May-Grünwald-Giemsa/Pappenheim stain. Bone marrow smear
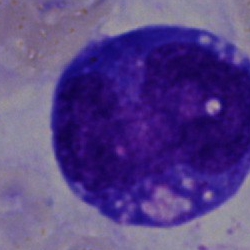

Q: What type of cell is this?
A: A blast.